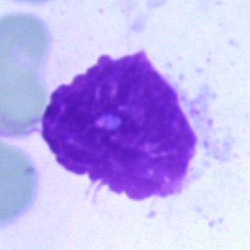Bone marrow aspirate smear, cell at the center — artifact.